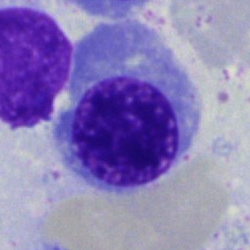Morphological class = erythroblast.